Bone marrow smear — 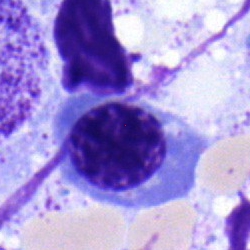 Morphology consistent with an erythroblast.